Bone marrow smear; brightfield microscopy, 40× oil immersion.
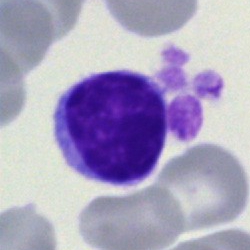
Q: Which cell type is shown here?
A: It is a lymphocyte.